Bone marrow aspirate smear:
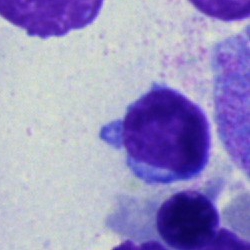 {"cell_type": "lymphocyte"}